MGG-stained · bone marrow smear
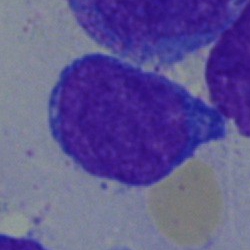A blast.